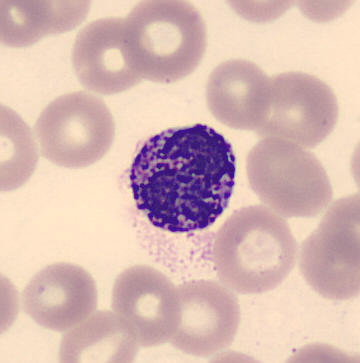Image: Peripheral blood film. Cropped around one cell. MGG-stained. Showing a basophilic granulocyte.